Bone marrow smear. Brightfield, 40× oil-immersion objective:
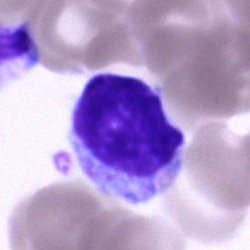The morphological class is lymphocyte.